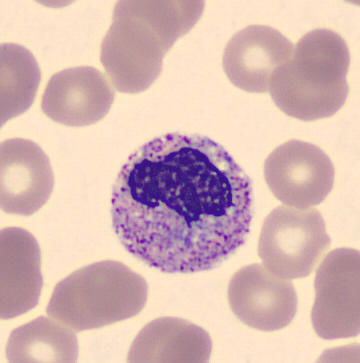

Q: What is the morphological classification of this cell?
A: Neutrophil (band).